Bone marrow aspirate smear — 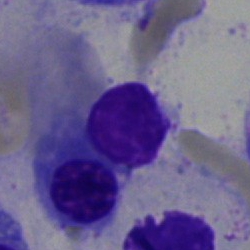{"cell_type": "lymphocyte", "lineage": "lymphoid"}